Bone marrow aspirate smear — 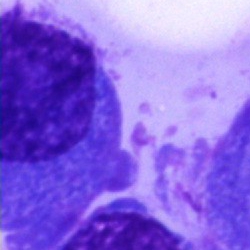This is a plasma cell.